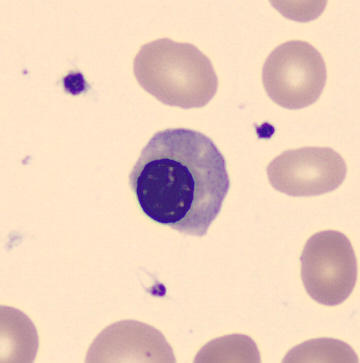 Morphological class: erythroblast.